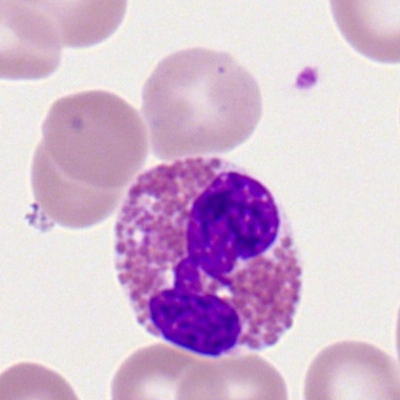Peripheral blood film, cell at the center — eosinophil.